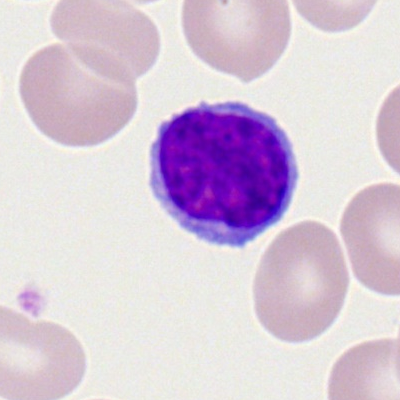

The cell type is typical lymphocyte.